Single-cell crop. Peripheral blood film.
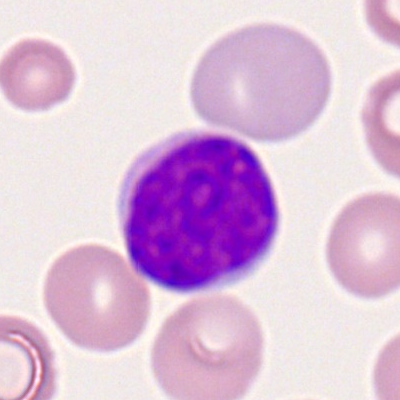

Classification: typical lymphocyte.